Bone marrow smear
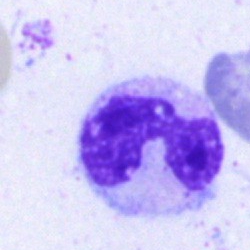Q: What is shown here?
A: This is a polymorphonuclear neutrophil.